Bone marrow aspirate smear · cropped around one cell:
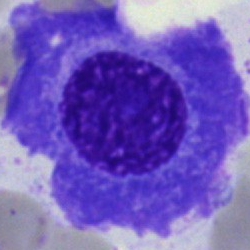Q: What type of cell is this?
A: It is a plasmacyte.